Bone marrow smear
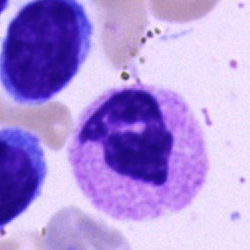
This is a segmented neutrophil.